Peripheral blood film: 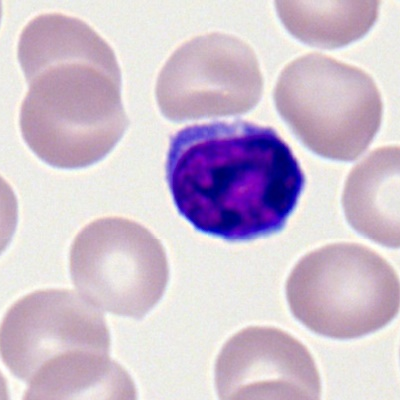
Morphological class — lymphocyte.